Bone marrow smear
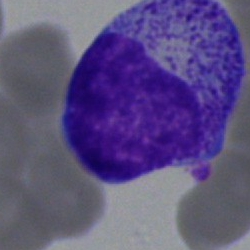

Classification = promyelocyte.